Peripheral blood smear: 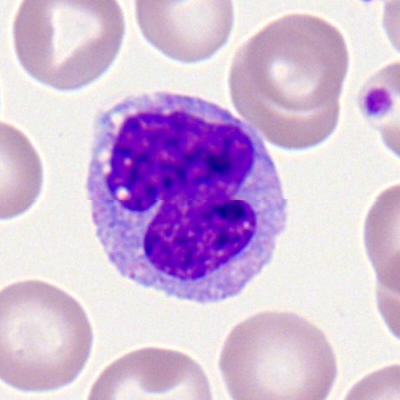 Q: What cell is this?
A: Monocyte.